Peripheral blood film: 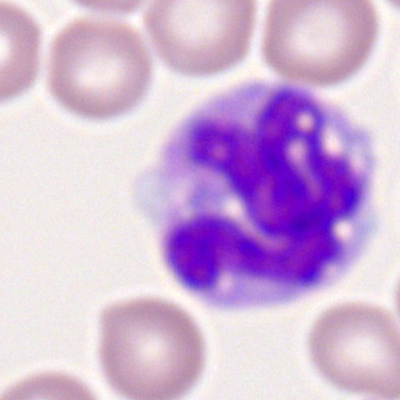
Specimen: peripheral blood smear.
Morphological class: monocyte.
Lineage: myeloid.